MGG-stained. Image size 250×250. Bone marrow aspirate smear
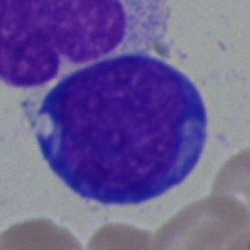Classification: proerythroblast.